Bone marrow aspirate smear · single-cell crop
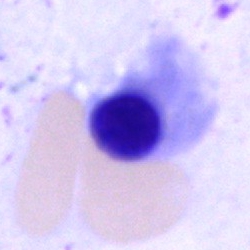

Morphological class: erythroblast.